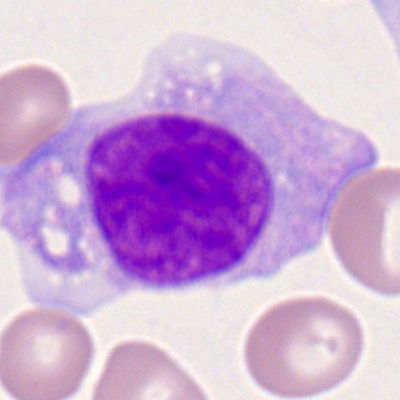

Morphological class — monocyte.